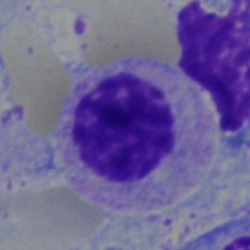 Showing a myelocyte.